Bone marrow aspirate smear
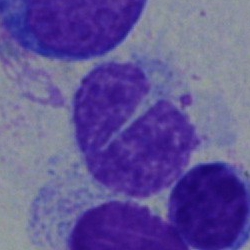
Classification: monocyte.